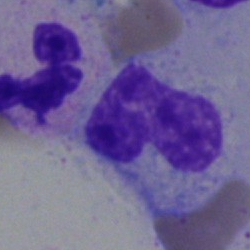

Morphological class = neutrophil (band).